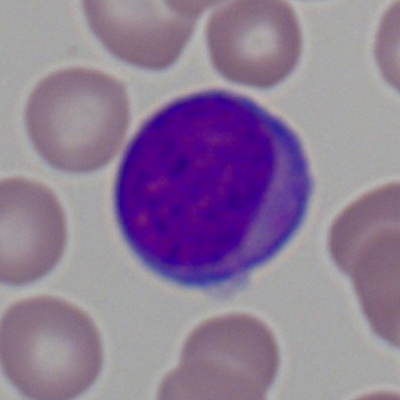 Q: What is the morphological classification of this cell?
A: A myeloid blast.